Romanowsky-stained; peripheral blood smear:
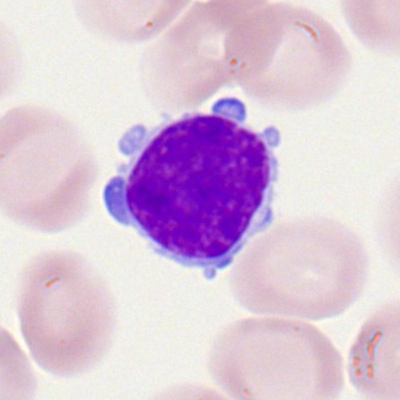Lymphocyte.